Bone marrow aspirate smear
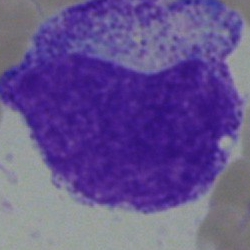 Specimen: bone marrow aspirate smear.
Cell type: progranulocyte.
Lineage: myeloid.